400×400. Peripheral blood smear — 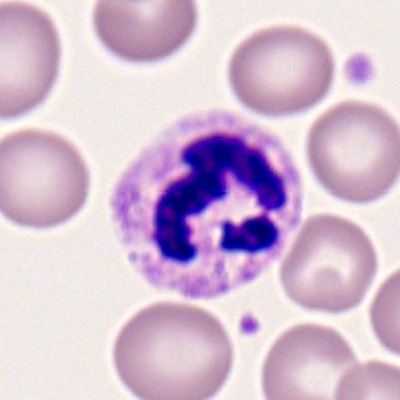

Cell at the center identified as a polymorphonuclear neutrophil.